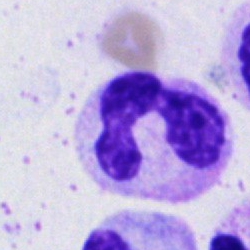

Morphology → polymorphonuclear neutrophil.